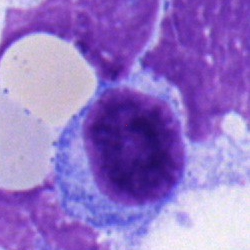
Impression → lymphocyte.